Bone marrow smear.
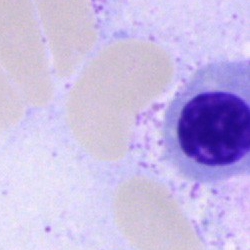 The cell shown is a normoblast.